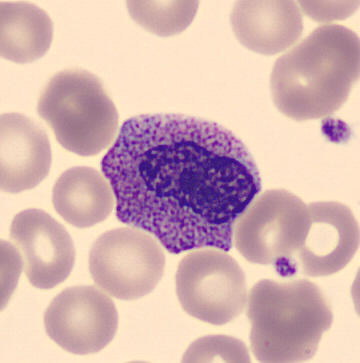Cell type = metamyelocyte. CellaVision DM96 digital cell image; image size 360×363; peripheral blood film.